Bone marrow aspirate smear — 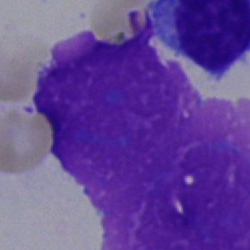
Specimen: bone marrow aspirate smear.
Cell type: artefact.